Bone marrow smear
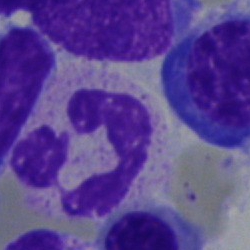
Classification: segmented neutrophil.